Bone marrow aspirate smear. 250 by 250 pixels:
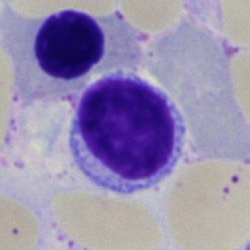
Impression — lymphocyte.